Bone marrow smear — 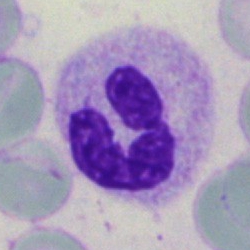
Cell — neutrophil (segmented).